Bone marrow smear.
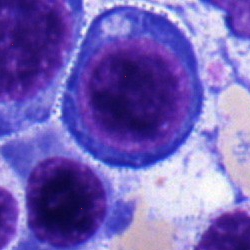 Morphological class: erythroblast.